Bone marrow smear — 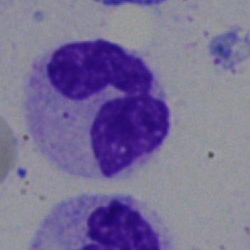 A neutrophil (segmented).